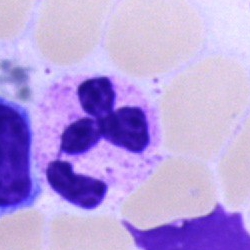

{"cell_type": "neutrophil (segmented)", "lineage": "myeloid"}